Bone marrow aspirate smear: 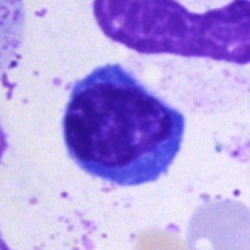
Q: What is shown here?
A: It is a lymphocyte.